100× oil immersion · peripheral blood smear · 400×400 — 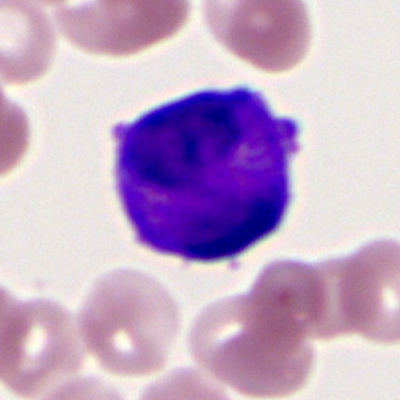 Cell at the center identified as a myeloblast.